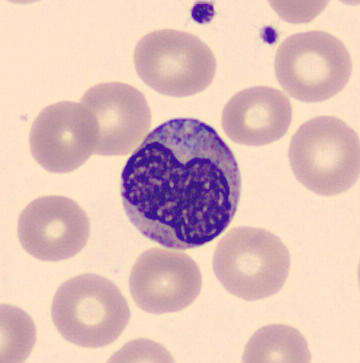Image: Peripheral blood smear. Single-cell crop.

Metamyelocyte.